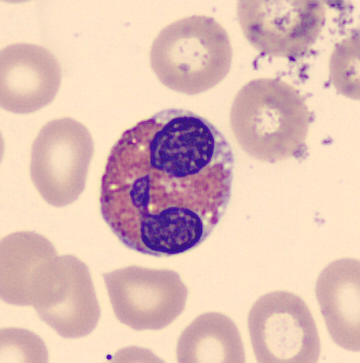

Showing an eosinophilic granulocyte.
Image: MGG stain · imaged on a CellaVision DM96 analyser · peripheral blood film.